Bone marrow smear; 40× objective, oil immersion:
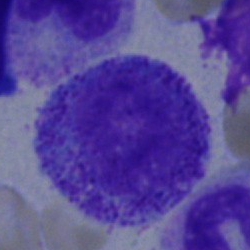 Q: Identify the cell.
A: This is a myelocyte.